Bone marrow aspirate smear: 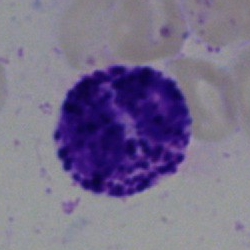

The cell is basophilic granulocyte.